Peripheral blood film.
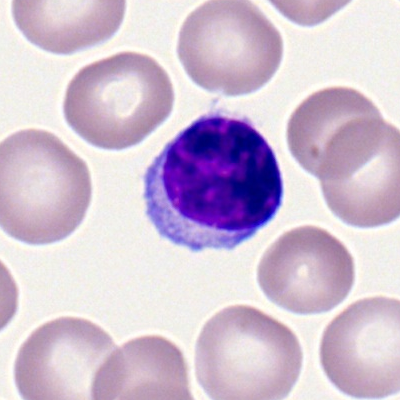 A typical lymphocyte.